Bone marrow smear — 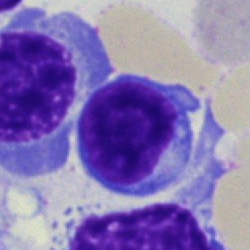Q: What type of cell is this?
A: It is a lymphocyte.